Pappenheim-stained; bone marrow aspirate smear — 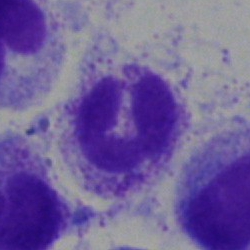

Polymorphonuclear neutrophil.